Bone marrow aspirate smear — 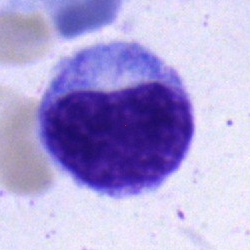Classification = myelocyte.